Bone marrow smear · single-cell crop — 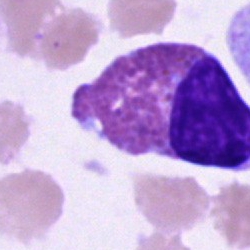Cell — eosinophilic granulocyte.